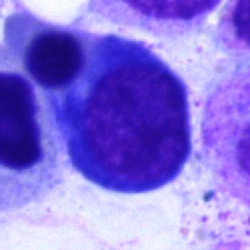
The classification is nucleated red cell.